Bone marrow smear · cell of interest centered in the field · MGG-stained: 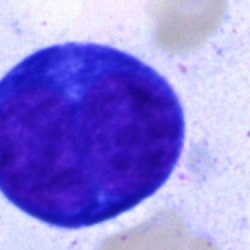 Morphology consistent with a pronormoblast.